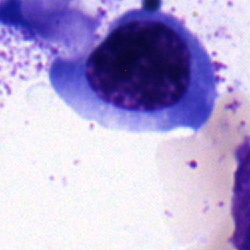 {"cell_type": "normoblast", "lineage": "erythroid"}